40× oil immersion; bone marrow smear — 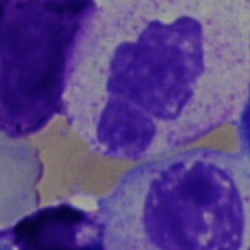 {"cell_type": "segmented neutrophil"}